Bone marrow aspirate smear: 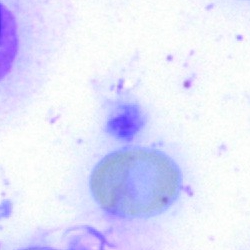
Q: What is shown here?
A: This is an artifact.